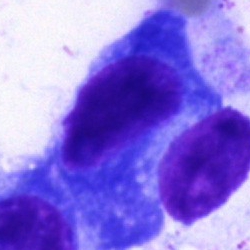

Bone marrow aspirate smear, cell at the center — plasma cell.